Peripheral blood film.
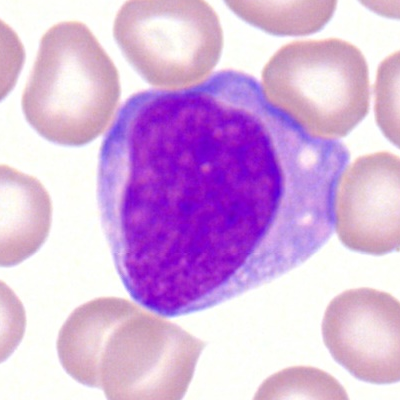 The cell type is myeloid blast.